Bone marrow aspirate smear: 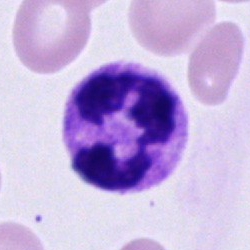 Q: What is shown here?
A: It is a polymorphonuclear neutrophil.